Peripheral blood film · MGG-stained
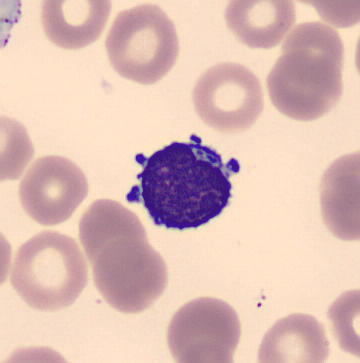

Specimen: peripheral blood smear.
Morphological class: lymphocyte.